Bone marrow aspirate smear; brightfield microscopy, 40× oil immersion; cell of interest centered in the field: 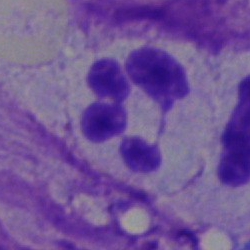 Cell type: segmented neutrophil.